Peripheral blood film — 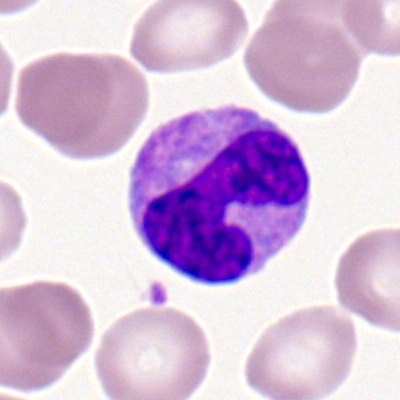 {"cell_type": "monocyte", "lineage": "myeloid"}